Bone marrow smear — 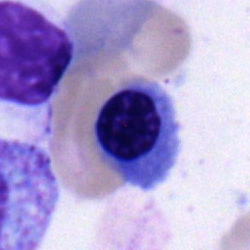 Q: What is the morphological classification of this cell?
A: This is an erythroblast.